Bone marrow aspirate smear: 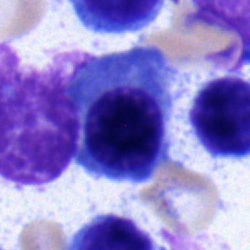Cell type: nucleated red cell.